Bone marrow aspirate smear · brightfield, 40× oil-immersion objective:
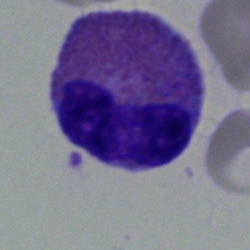
Impression — eosinophilic granulocyte.